Bone marrow aspirate smear
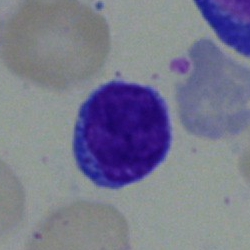
Morphological class — lymphocyte.